Bone marrow smear
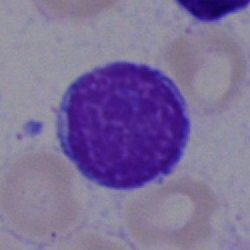
The cell shown is a lymphocyte.